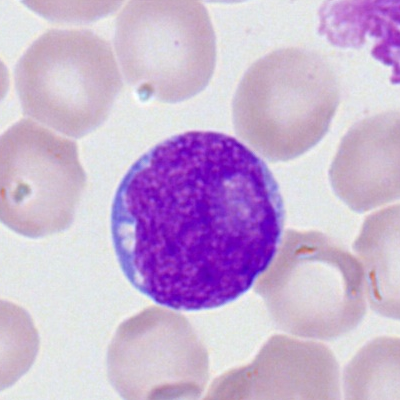The cell shown is a myeloid blast.